Bone marrow aspirate smear
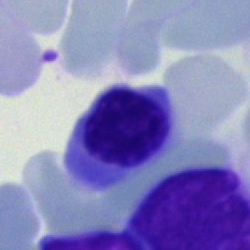

Q: What is the morphological classification of this cell?
A: It is a nucleated red blood cell.